Single-cell crop. Bone marrow smear
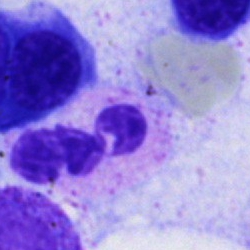

Specimen: bone marrow smear.
Classification: polymorphonuclear neutrophil.